Bone marrow smear.
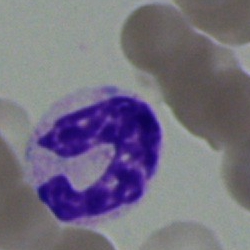
Classification: band-form neutrophil.